Romanowsky stain. Cropped around one cell. Peripheral blood smear — 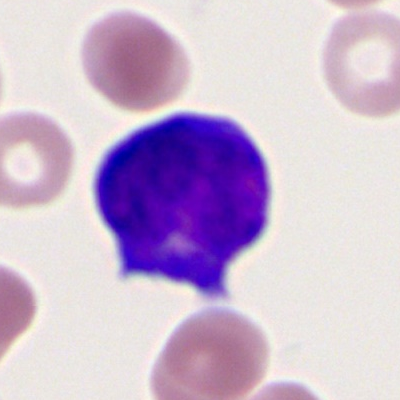 Showing a myeloid blast.